Peripheral blood film; MGG stain; CellaVision DM96
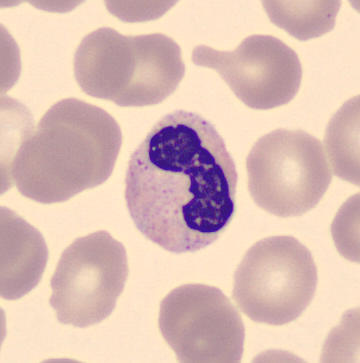

Q: What is this?
A: Stab cell.